Field centered on one cell; bone marrow smear; 40× objective, oil immersion:
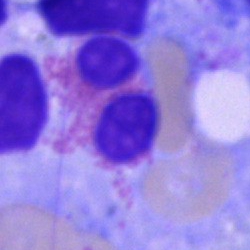Morphology — basophilic granulocyte.